Peripheral blood film
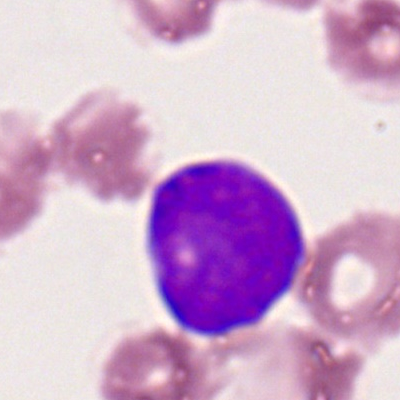 Showing a myeloblast.